40× objective, oil immersion. May-Grünwald-Giemsa stain. Bone marrow aspirate smear
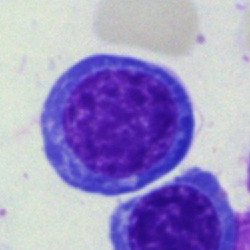
Q: What is shown here?
A: It is a normoblast.